Bone marrow smear
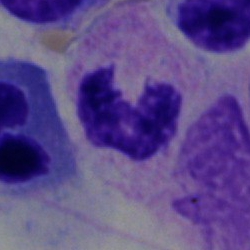 Q: What is the morphological classification of this cell?
A: It is a band-form neutrophil.